Bone marrow smear.
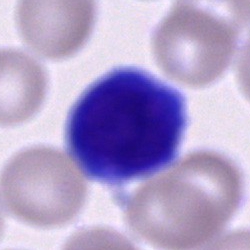

This is an unidentifiable cell.